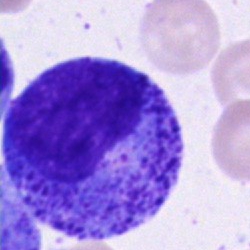 Cell type — progranulocyte.